Bone marrow smear:
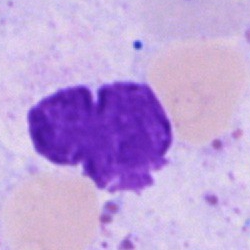

Q: What is shown here?
A: Artefact.